Bone marrow smear — 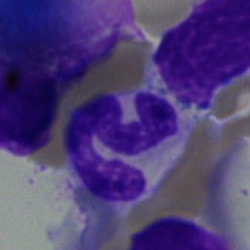Impression → polymorphonuclear neutrophil.